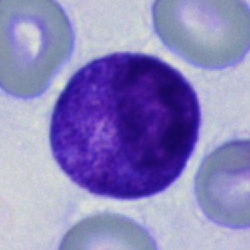

{"cell_type": "promyelocyte", "lineage": "myeloid"}